Bone marrow aspirate smear — 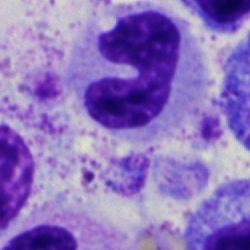Showing a band neutrophil.